Bone marrow aspirate smear. 40× objective, oil immersion:
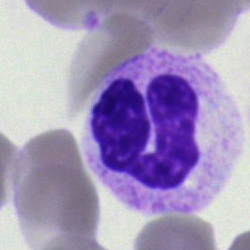

Morphological class = polymorphonuclear neutrophil.